Bone marrow smear. Brightfield microscopy, 40× oil immersion — 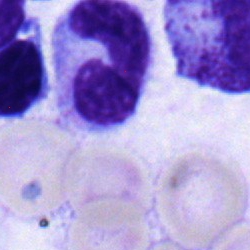Showing a band neutrophil.